Bone marrow smear
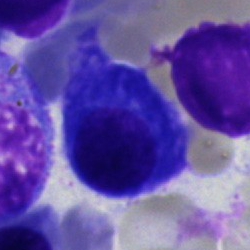 A plasma cell.